40× objective, oil immersion. Bone marrow smear: 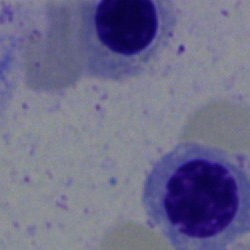

This is a nucleated red cell.